Bone marrow smear · 250×250 px.
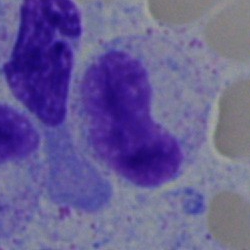Morphology consistent with a band neutrophil.